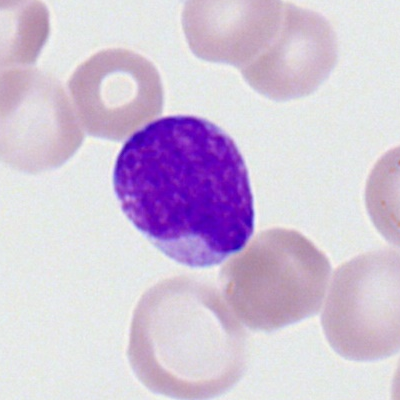A myeloblast.